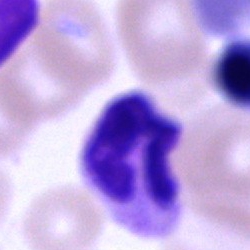
Q: Identify the cell.
A: This is a neutrophil (segmented).